Cell of interest centered in the field · bone marrow smear · 250 by 250 pixels
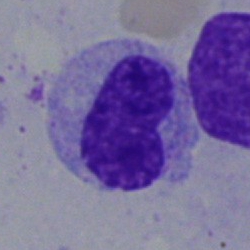
Morphology consistent with a stab cell.